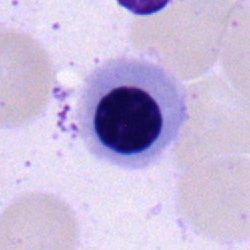 Specimen: bone marrow smear.
Cell: erythroblast.
Lineage: erythroid.